Bone marrow smear · cropped around one cell: 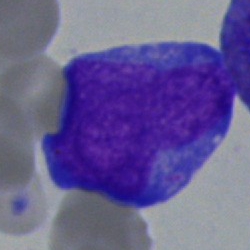

Morphology — blast cell.